Bone marrow smear
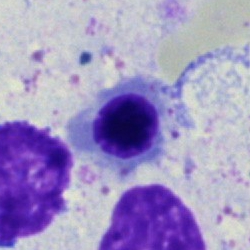 An erythroblast.